Bone marrow aspirate smear:
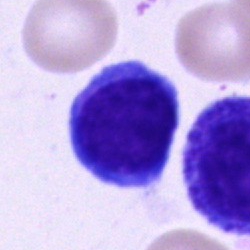Lymphocyte.